Bone marrow smear
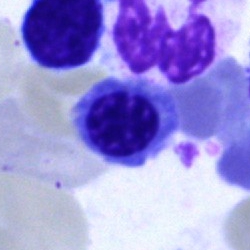

Specimen: bone marrow aspirate smear.
Cell type: normoblast.
Lineage: erythroid.